Peripheral blood film — 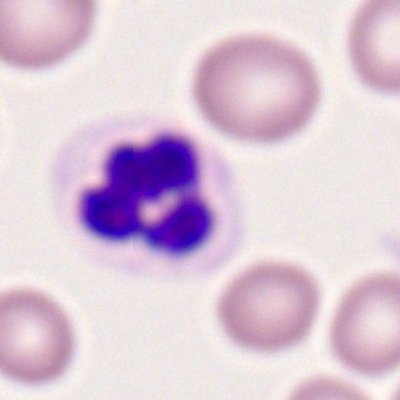

Classification = segmented neutrophil.